Bone marrow smear
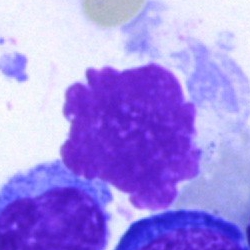 Specimen: bone marrow smear.
Cell: artefact.